Bone marrow smear.
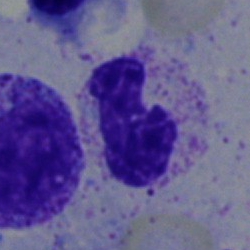

Cell type = band-form neutrophil.